Peripheral blood smear:
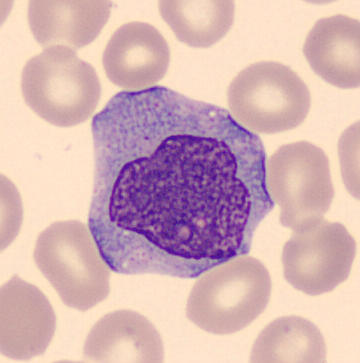 Morphology consistent with a monocyte.